Bone marrow smear: 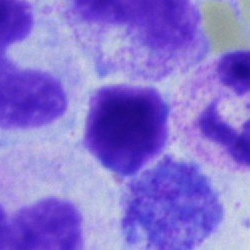
Cell at the center identified as a lymphocyte.